Cell of interest centered in the field; bone marrow smear; brightfield, 40× oil-immersion objective: 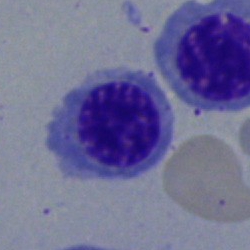 Q: What cell is this?
A: This is a normoblast.